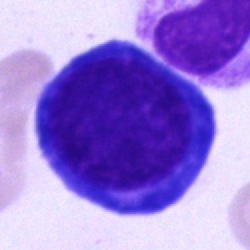
Morphological class = nucleated red blood cell.